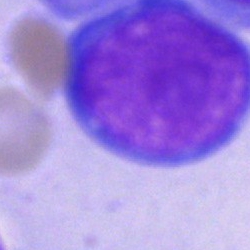
Blast.